Bone marrow aspirate smear:
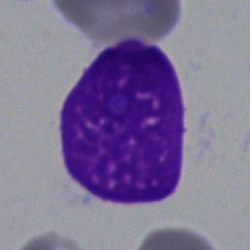
{"cell_type": "artifact"}